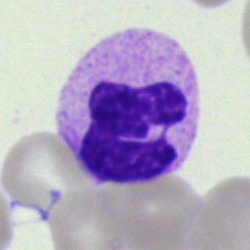

Bone marrow aspirate smear, cell at the center — polymorphonuclear neutrophil.